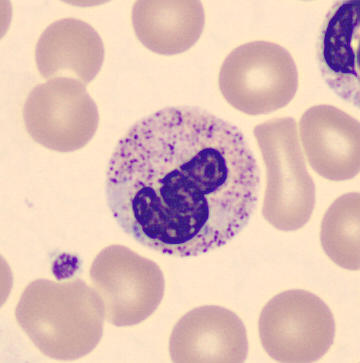Peripheral blood film. Cropped around one cell.

The classification is band neutrophil.